Bone marrow aspirate smear · 40× objective, oil immersion · 250×250 px: 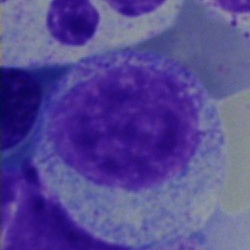 {"cell_type": "myelocyte", "lineage": "myeloid"}